Bone marrow aspirate smear: 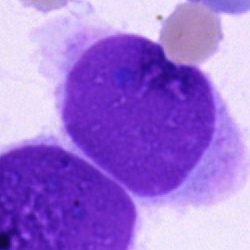

Cell type — artifact.